Bone marrow aspirate smear. Single-cell crop. Brightfield microscopy, 40× oil immersion.
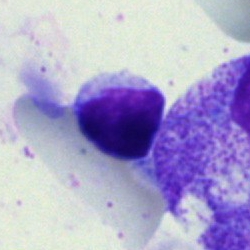

Q: Which cell type is shown here?
A: Lymphocyte.